Cell of interest centered in the field · Pappenheim-stained · bone marrow smear — 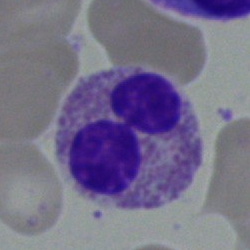Showing an eosinophil.